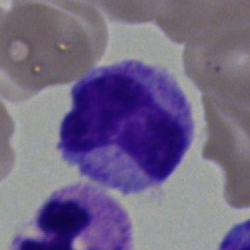
Cell type: metamyelocyte.